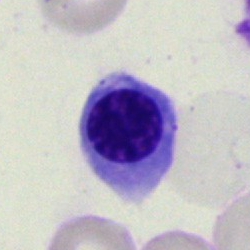
An erythroblast.